Bone marrow aspirate smear: 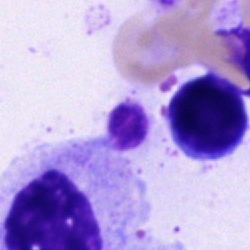

Q: Which cell type is shown here?
A: This is an unidentifiable cell.